May-Grünwald-Giemsa stain · bone marrow smear
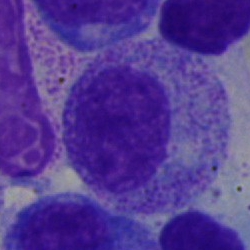
{"cell_type": "myelocyte", "lineage": "myeloid"}